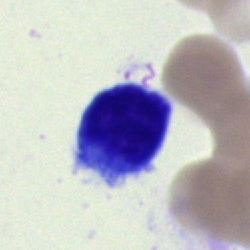

Impression — lymphocyte.